Bone marrow smear.
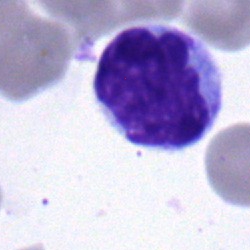 Morphology — lymphocyte.